Bone marrow aspirate smear — 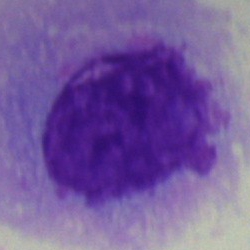 Cell = artifact.